Bone marrow aspirate smear:
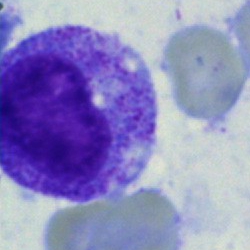
This is a promyelocyte.